Bone marrow aspirate smear. 250×250 px:
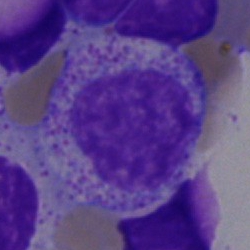
Morphological class — myelocyte.